Peripheral blood smear — 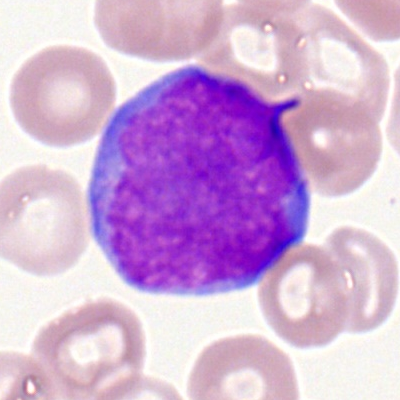

The cell is myeloblast.